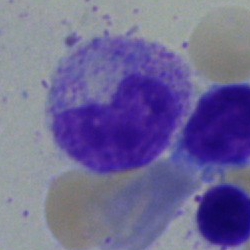

Cell at the center identified as a metamyelocyte.